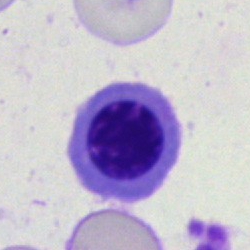

Cell = normoblast.